250 by 250 pixels · 40× objective, oil immersion · bone marrow smear — 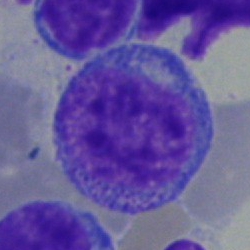 Morphology → blast.